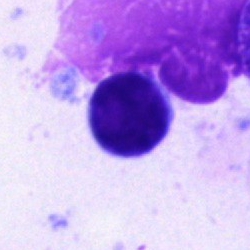

Bone marrow smear showing a lymphocyte.